Bone marrow smear
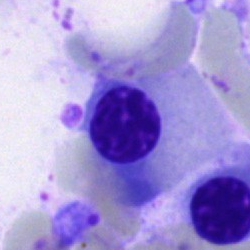Q: Identify the cell.
A: A nucleated red blood cell.